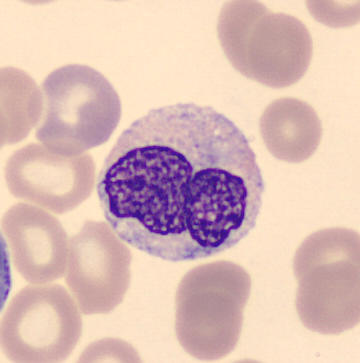

{"cell_type": "band neutrophil", "lineage": "myeloid"}